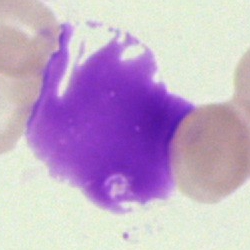
Bone marrow smear showing an artefact.